Pappenheim-stained. Bone marrow smear: 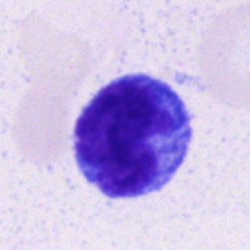
Morphology — lymphocyte.